Bone marrow smear.
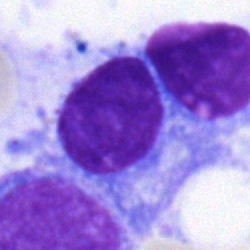 Showing a plasmacyte.